Bone marrow smear. 250 by 250 pixels:
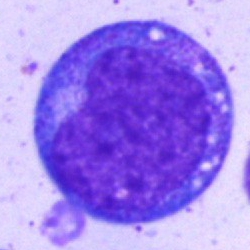 Cell at the center identified as a progranulocyte.